Image size 250×250. Bone marrow smear — 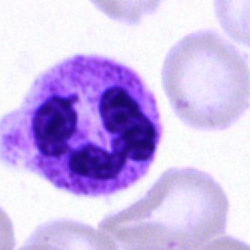The cell is neutrophil (segmented).